Bone marrow smear. Cropped around one cell — 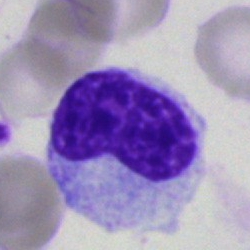 Specimen: bone marrow aspirate smear.
Classification: metamyelocyte.
Lineage: myeloid.